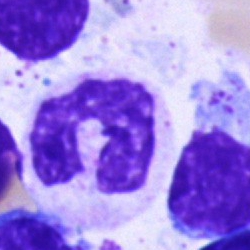Cell: neutrophil (band).